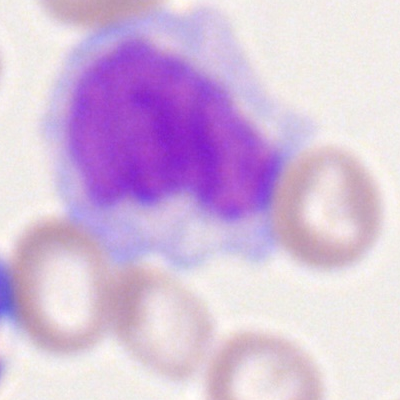
Single-cell crop from a peripheral blood smear: monocyte.